100× oil immersion · cropped around one cell · peripheral blood smear
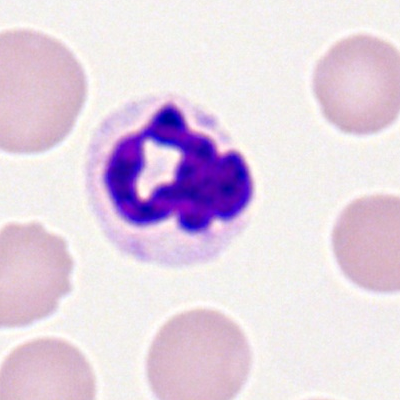
Cell at the center identified as a polymorphonuclear neutrophil.